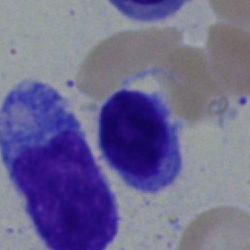 Q: What is the morphological classification of this cell?
A: It is a lymphocyte.